Bone marrow aspirate smear.
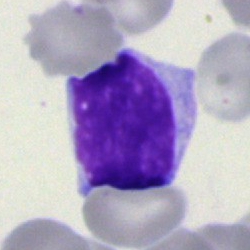

{"cell_type": "lymphocyte"}